Bone marrow aspirate smear.
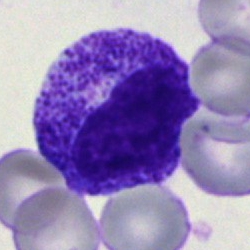Q: What cell is this?
A: Myelocyte.